Bone marrow smear
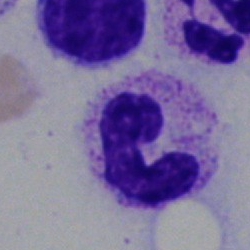Cell at the center identified as a polymorphonuclear neutrophil.